Bone marrow smear: 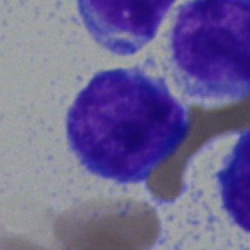

Q: What cell is this?
A: Lymphocyte.